Bone marrow smear; May-Grünwald-Giemsa/Pappenheim stain.
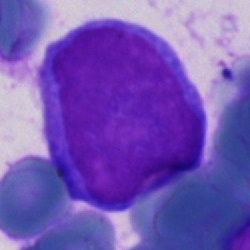
This is a blast.